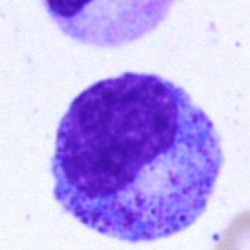Impression → myelocyte.